Bone marrow aspirate smear.
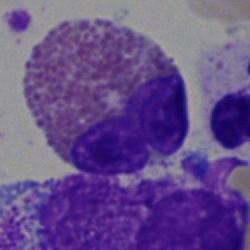

An eosinophilic granulocyte.